Bone marrow smear — 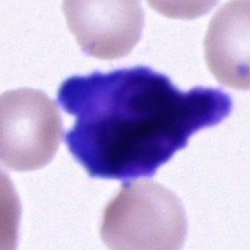

Q: What type of cell is this?
A: This is an unidentifiable cell.